Cell of interest centered in the field. Bone marrow smear
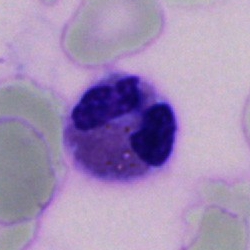

Specimen: bone marrow aspirate smear.
Cell type: eosinophil.